Bone marrow aspirate smear — 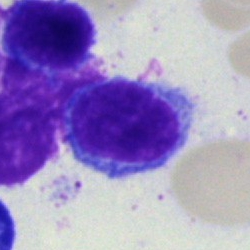

The cell is lymphocyte.